Bone marrow smear
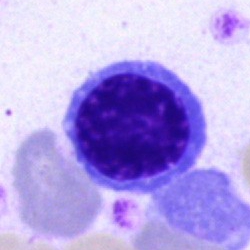
Classification: nucleated red blood cell.